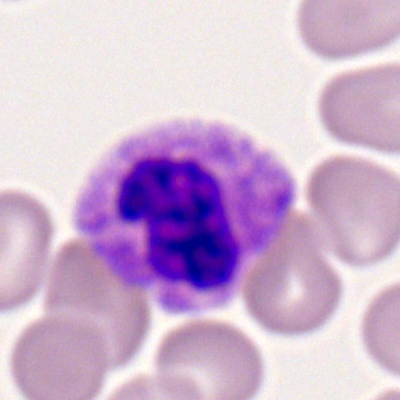

Cell type: segmented neutrophil.